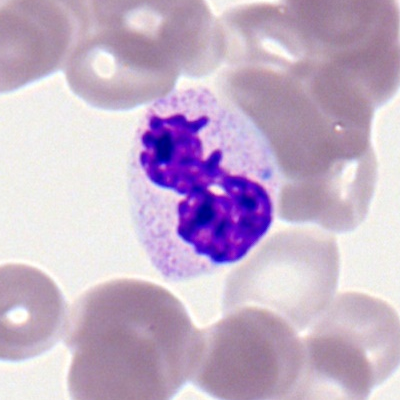

A polymorphonuclear neutrophil.